Bone marrow aspirate smear. 250×250
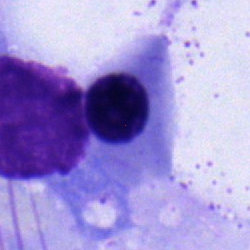

Q: What is shown here?
A: A nucleated red blood cell.